Peripheral blood film.
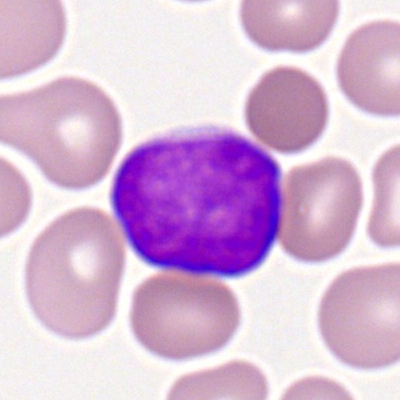
The classification is myeloid blast.